Bone marrow aspirate smear:
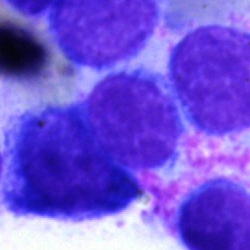 Morphology → lymphocyte.